Bone marrow smear — 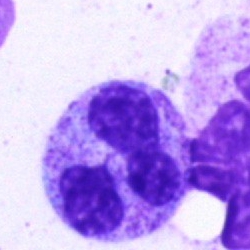
Q: Identify the cell.
A: This is a segmented neutrophil.